Peripheral blood film:
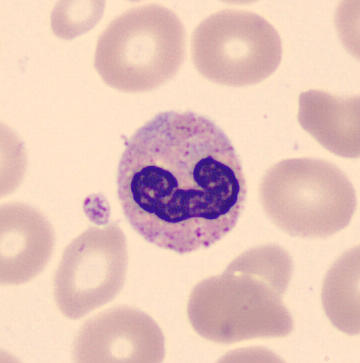

Morphological class = band-form neutrophil.